Pappenheim-stained · 250×250 px · bone marrow aspirate smear — 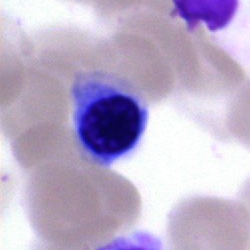

{"cell_type": "nucleated red blood cell", "lineage": "erythroid"}